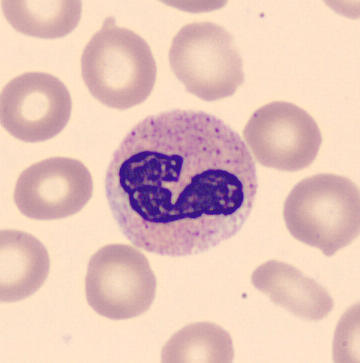
Acquisition: Peripheral blood smear.

{"cell_type": "band neutrophil", "lineage": "myeloid"}